Cropped around one cell. Bone marrow aspirate smear: 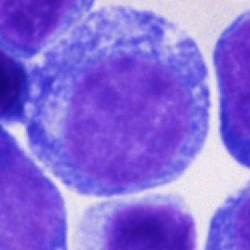Cell = progranulocyte.